Bone marrow aspirate smear
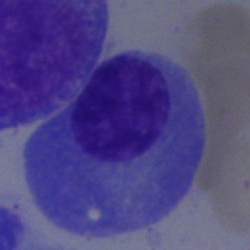

Cell type: plasmacyte.